Bone marrow smear: 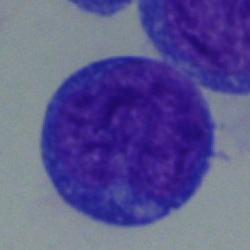
Specimen: bone marrow smear.
Morphological class: blast cell.